Bone marrow aspirate smear. Cropped around one cell:
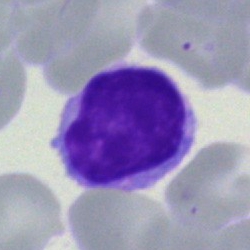
This is a lymphocyte.